Bone marrow smear · brightfield, 40× oil-immersion objective · May-Grünwald-Giemsa stain
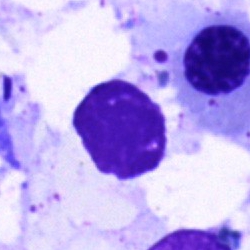An unidentifiable cell.